Bone marrow aspirate smear.
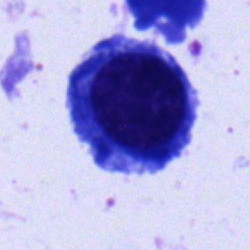Cell — lymphocyte.